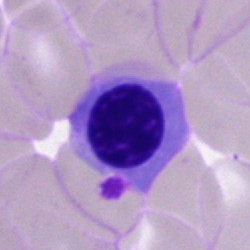A nucleated red cell on a bone marrow smear.